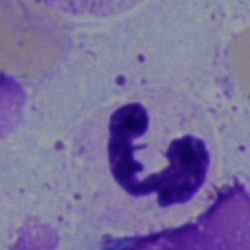 Cell type — neutrophil (segmented).